Bone marrow smear — 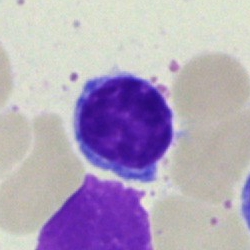

Morphological class = lymphocyte.